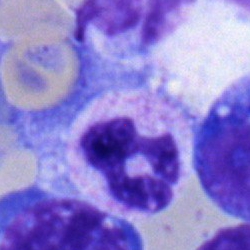 Impression → segmented neutrophil.